Bone marrow smear · 250×250 · Pappenheim-stained
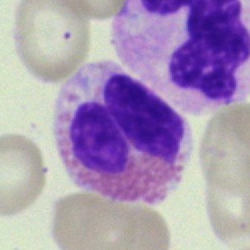 Cell at the center identified as an eosinophilic granulocyte.